Cell of interest centered in the field · image size 250×250 · bone marrow smear.
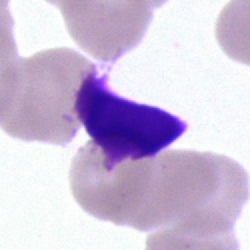

Q: What is shown here?
A: Artefact.